Peripheral blood film:
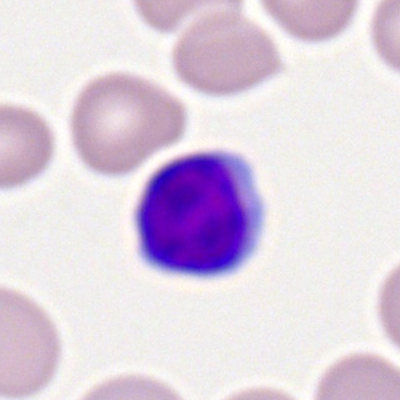

Q: Identify the cell.
A: It is a lymphocyte.